Bone marrow aspirate smear · image size 250×250: 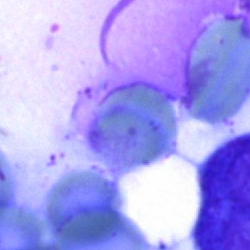
Morphology → artefact.